Field centered on one cell. Bone marrow aspirate smear. May-Grünwald-Giemsa/Pappenheim stain: 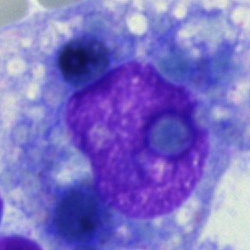
Cell — cell not matching the other categories.